Bone marrow smear; 40× oil immersion; cropped around one cell
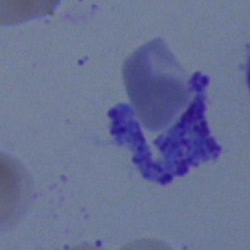 Showing an artefact.